Bone marrow smear
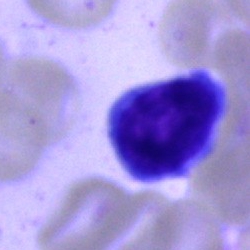
Q: What type of cell is this?
A: This is a lymphocyte.